Bone marrow smear:
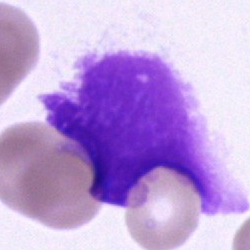 The cell shown is an artifact.